Bone marrow smear — 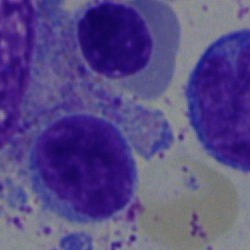 Lymphocyte.